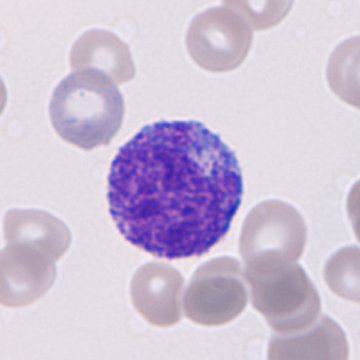

Preparation: CellaVision DM96.

Specimen: peripheral blood smear.
Classification: granulocyte precursor.
Lineage: myeloid.